Bone marrow smear:
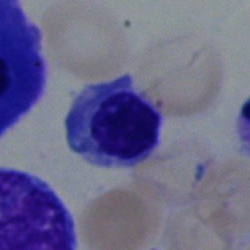Impression — nucleated red blood cell.